Peripheral blood film · M8 digital microscope (Precipoint), 100× oil immersion · image size 400×400 — 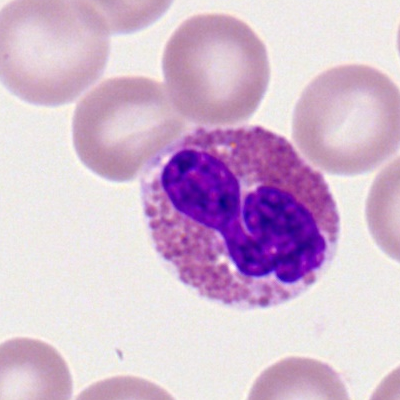Q: Which cell type is shown here?
A: An eosinophilic granulocyte.